Field centered on one cell. Bone marrow aspirate smear. 40× objective, oil immersion.
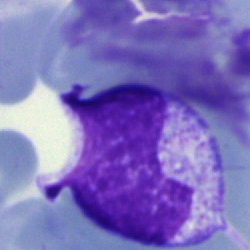

Classification: artifact.